Bone marrow smear; 250×250 px: 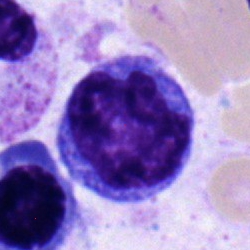
Morphological class: monocyte.